Bone marrow smear. Single-cell crop.
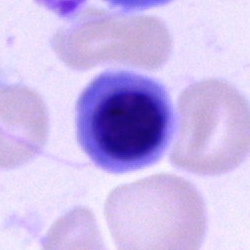 Q: Which cell type is shown here?
A: It is an erythroblast.